CellaVision DM96 digital cell image · peripheral blood film · single-cell crop — 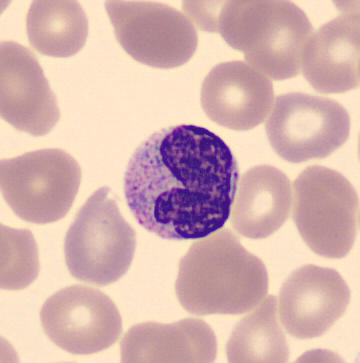
Q: What type of cell is this?
A: This is a metamyelocyte.